Bone marrow smear — 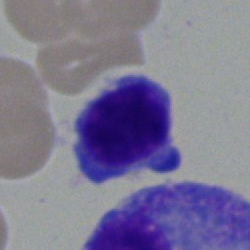

Morphological class — lymphocyte.